Bone marrow smear — 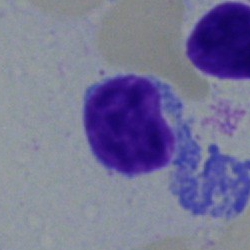
Cell type = lymphocyte.